Bone marrow aspirate smear.
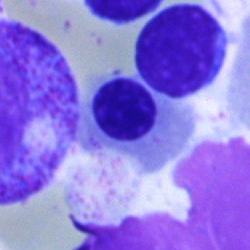Morphology → normoblast.